Peripheral blood smear
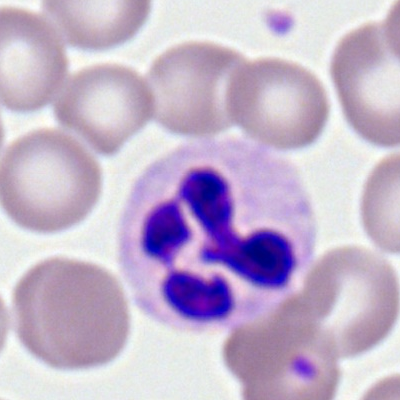 Cell at the center identified as a polymorphonuclear neutrophil.